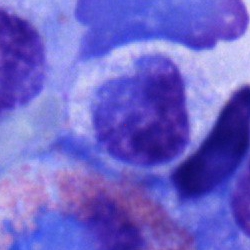Cell type = myelocyte.